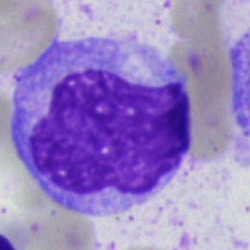 Specimen: bone marrow aspirate smear.
Classification: monocyte.
Lineage: myeloid.